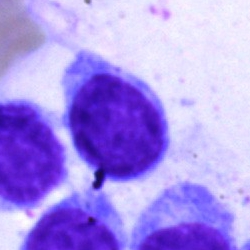

Cell: lymphocyte.